Peripheral blood smear
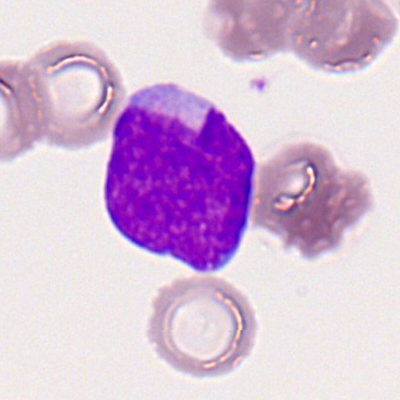

Specimen: peripheral blood smear.
Cell type: myeloid blast.
Lineage: myeloid.